Bone marrow smear:
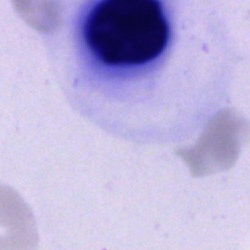The cell type is unidentifiable cell.